Bone marrow aspirate smear — 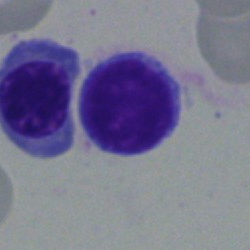Morphology consistent with a lymphocyte.